Peripheral blood smear · M8 digital microscope (Precipoint), 100× oil immersion · Romanowsky-type stain
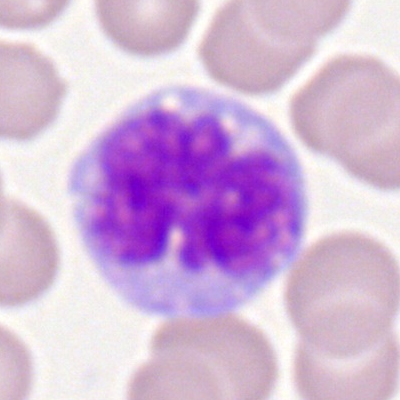Morphological class: monocyte.